Bone marrow aspirate smear — 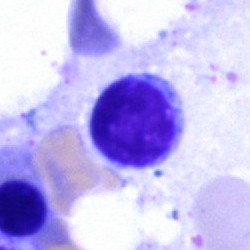
Q: Identify the cell.
A: Lymphocyte.